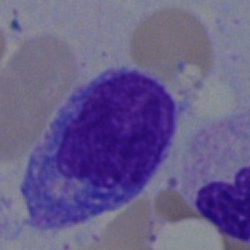
Q: What type of cell is this?
A: This is a lymphocyte.